250 by 250 pixels · bone marrow smear:
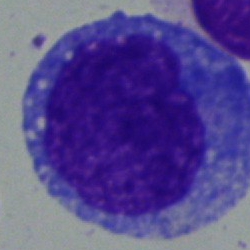 {"cell_type": "promyelocyte", "lineage": "myeloid"}